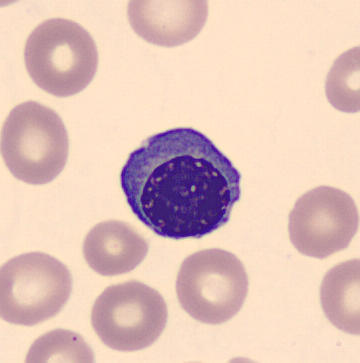
Specimen: peripheral blood smear.
Classification: nucleated red cell.